Image size 250×250; brightfield, 40× oil-immersion objective; bone marrow smear: 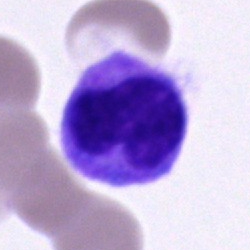

Cell type — monocyte.